Peripheral blood smear. Romanowsky-stained. Field centered on one cell:
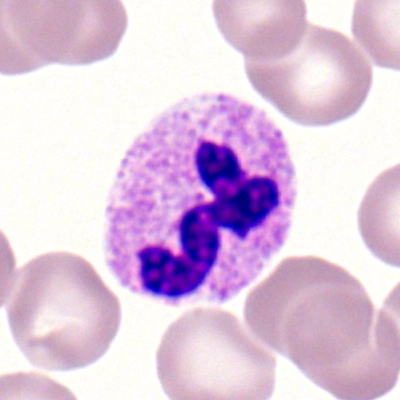Cell at the center identified as a neutrophil (segmented).